Bone marrow smear
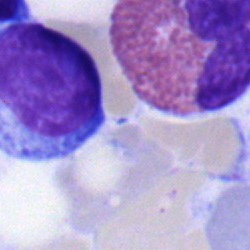Classification: eosinophilic granulocyte.